Brightfield, 40× oil-immersion objective. Bone marrow aspirate smear — 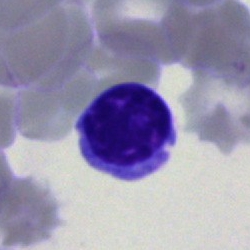Cell type = lymphocyte.